Bone marrow smear
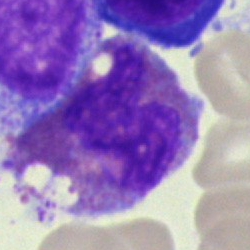

Eosinophil.